Bone marrow smear; field centered on one cell.
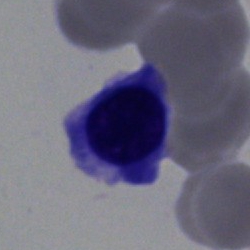
Specimen: bone marrow aspirate smear.
Morphological class: normoblast.